Single-cell crop. Bone marrow smear:
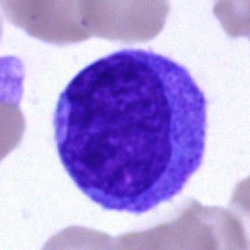

Showing a blast cell.